Bone marrow smear: 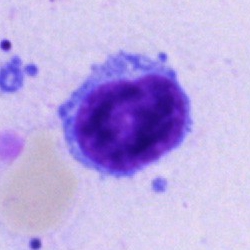

Morphology → lymphocyte.